Bone marrow aspirate smear. May-Grünwald-Giemsa/Pappenheim stain
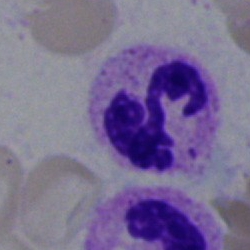 Classification: neutrophil (segmented).